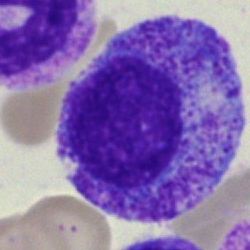
Morphology → promyelocyte.